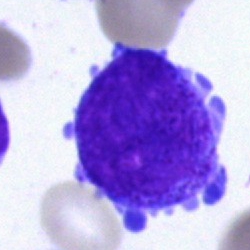 Q: What cell is this?
A: This is a blast.